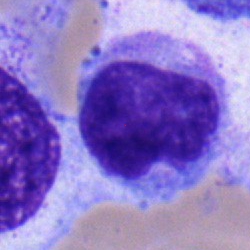

Bone marrow aspirate smear, cell at the center — monocyte.